Bone marrow smear — 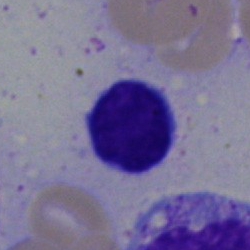 Impression → lymphocyte.